Bone marrow aspirate smear
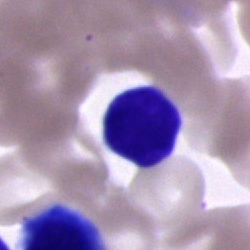

The cell shown is a lymphocyte.